Peripheral blood smear.
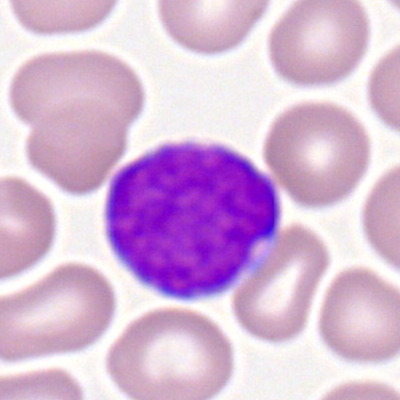
Q: What is the morphological classification of this cell?
A: A myeloblast.